Bone marrow smear:
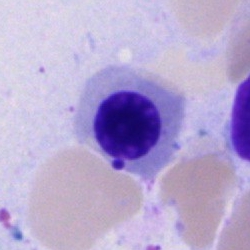Specimen: bone marrow smear.
Cell: erythroblast.